Bone marrow smear:
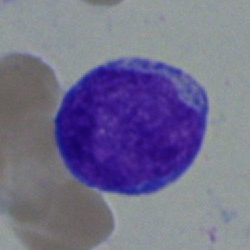Cell: blast cell.